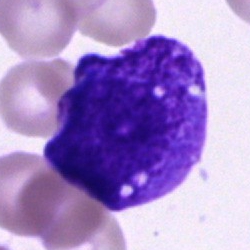
The cell shown is a progranulocyte.